Peripheral blood smear — 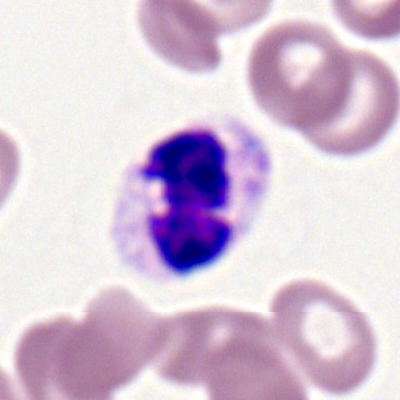 Q: What type of cell is this?
A: Segmented neutrophil.